Cell of interest centered in the field. Bone marrow aspirate smear. May-Grünwald-Giemsa stain: 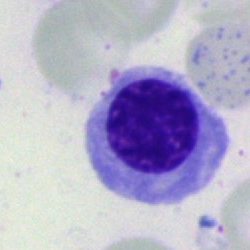
Showing a nucleated red cell.